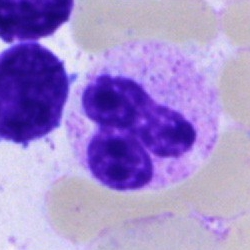 Specimen: bone marrow smear.
Cell: segmented neutrophil.